Bone marrow smear.
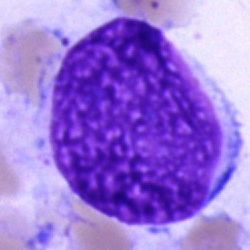 Q: What is shown here?
A: This is an unidentifiable cell.